Bone marrow smear · 40× objective, oil immersion
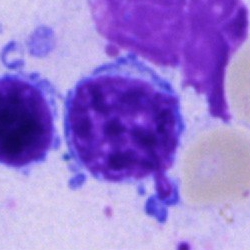
The morphological class is lymphocyte.